Bone marrow smear.
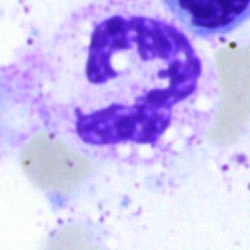
Morphological class = neutrophil (segmented).